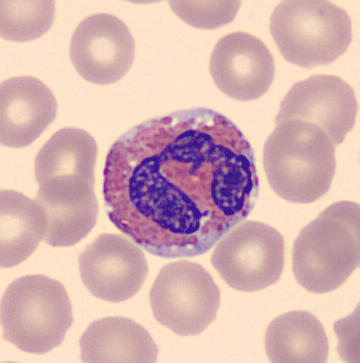
360 by 363 pixels · peripheral blood smear. Morphology consistent with an eosinophil.